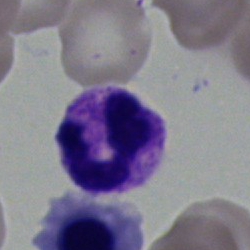Classification — neutrophil (segmented).